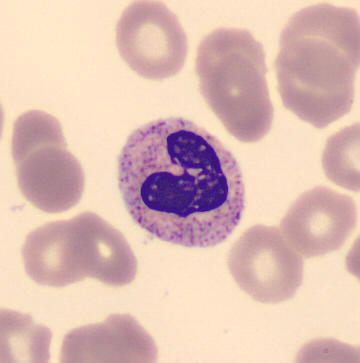Peripheral blood smear.
Morphology — band neutrophil.